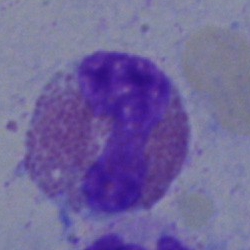An eosinophil.